Bone marrow smear.
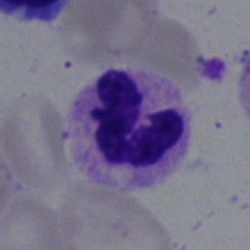

A polymorphonuclear neutrophil.